Cell of interest centered in the field. 250×250. Bone marrow smear: 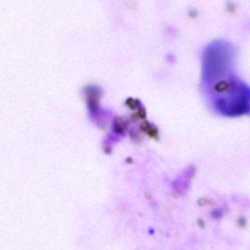 Cell at the center identified as an artefact.